250×250 · bone marrow aspirate smear — 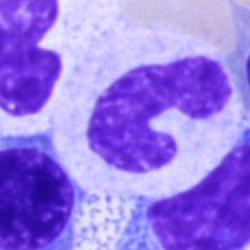Specimen: bone marrow smear.
Cell type: band-form neutrophil.